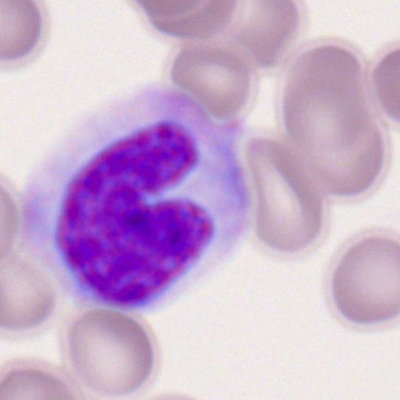 Q: What is shown here?
A: Monocyte.